May-Grünwald-Giemsa stain; cell of interest centered in the field; bone marrow aspirate smear: 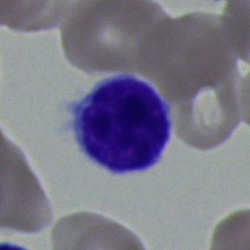 Q: Identify the cell.
A: It is a lymphocyte.